Bone marrow aspirate smear; Pappenheim-stained — 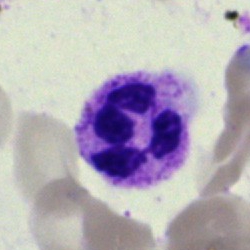 Morphology consistent with a polymorphonuclear neutrophil.